Bone marrow aspirate smear.
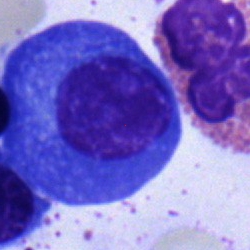

Specimen: bone marrow aspirate smear.
Classification: plasmacyte.